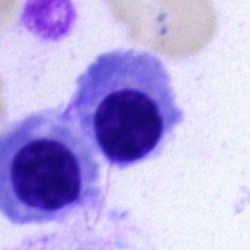

Bone marrow smear showing a nucleated red blood cell.